Bone marrow aspirate smear: 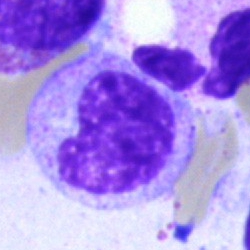
This is a metamyelocyte.